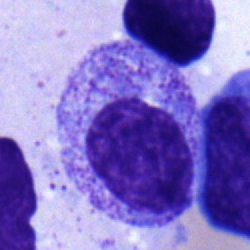
The morphological class is myelocyte.